Bone marrow smear.
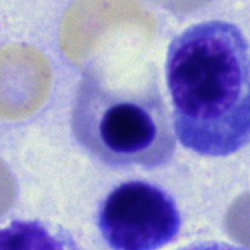 Cell type: normoblast.